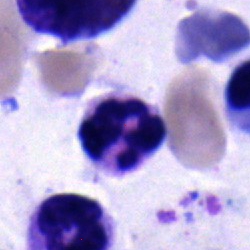 Bone marrow aspirate smear, cell at the center — neutrophil (segmented).